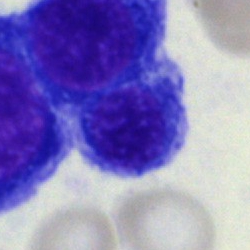The classification is erythroblast.